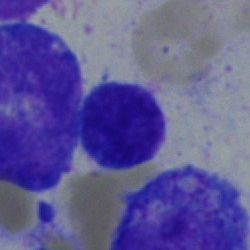
Morphological class: lymphocyte.